Peripheral blood film. 400×400 px
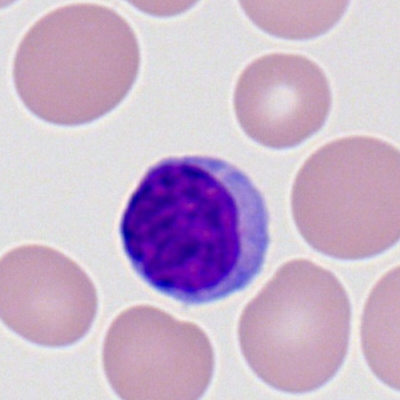Morphology → lymphocyte.